Bone marrow aspirate smear. 40× oil immersion:
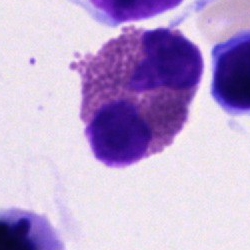Cell: eosinophilic granulocyte.